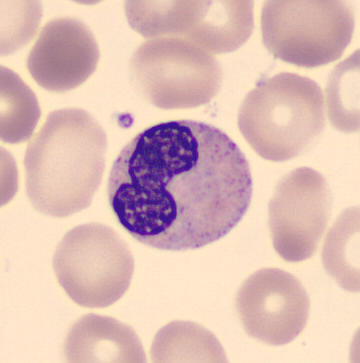 Classification: band neutrophil.

Preparation: Automated cell imaging (CellaVision DM96) · peripheral blood smear · image size 360×363.